Bone marrow smear. Brightfield, 40× oil-immersion objective: 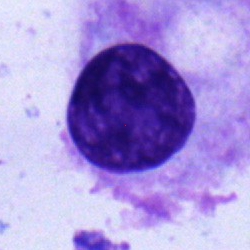
Specimen: bone marrow aspirate smear.
Morphological class: plasma cell.